Bone marrow smear. Image size 250×250. Cell of interest centered in the field: 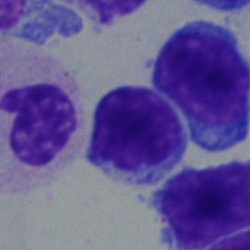

{"cell_type": "lymphocyte", "lineage": "lymphoid"}